Bone marrow smear:
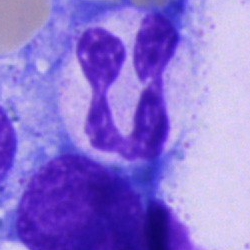
Cell — neutrophil (segmented).